Brightfield, 40× oil-immersion objective · bone marrow aspirate smear.
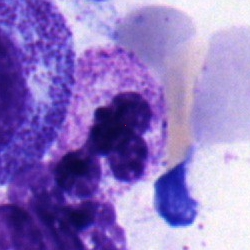
A neutrophil (segmented).